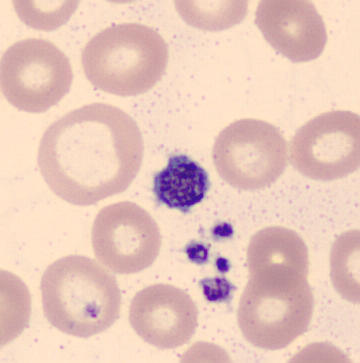
Preparation: Image size 360×363.
Specimen: peripheral blood smear.
Cell type: platelet.